Bone marrow smear · cropped around one cell.
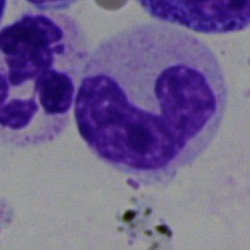

The cell type is stab cell.